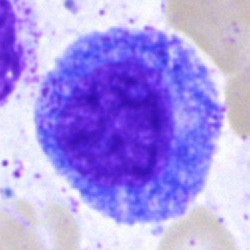

Specimen: bone marrow aspirate smear.
Cell: progranulocyte.
Lineage: myeloid.